250×250. Bone marrow smear.
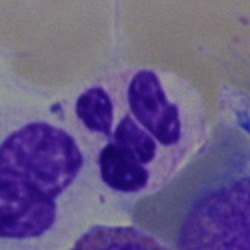
The cell shown is a segmented neutrophil.